Bone marrow aspirate smear
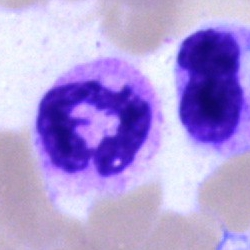

Morphology consistent with a polymorphonuclear neutrophil.